Bone marrow aspirate smear:
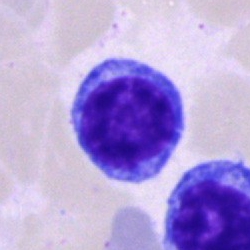

Impression — lymphocyte.